Brightfield, 100× oil-immersion objective. Peripheral blood film:
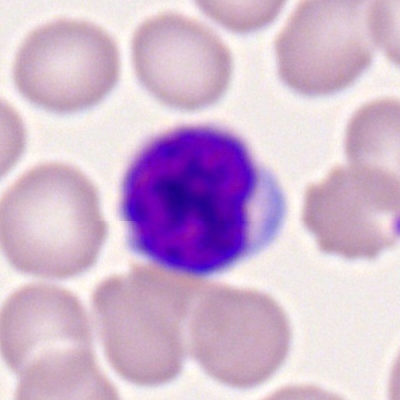 Q: What cell is this?
A: This is a lymphocyte.